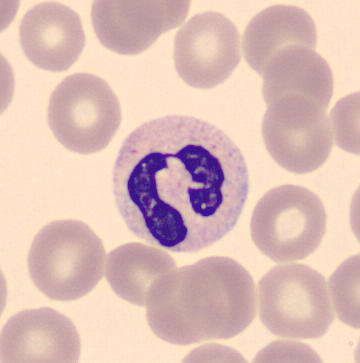 Showing a neutrophil (segmented). Peripheral blood smear.